Bone marrow smear. May-Grünwald-Giemsa/Pappenheim stain: 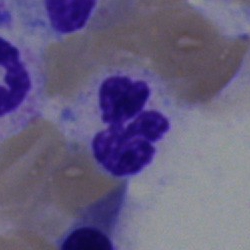

The cell is neutrophil (segmented).